Bone marrow smear. May-Grünwald-Giemsa stain
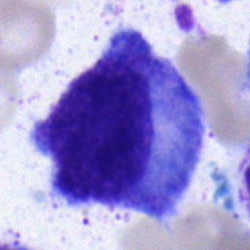
Q: What is the morphological classification of this cell?
A: This is a promyelocyte.